Bone marrow aspirate smear.
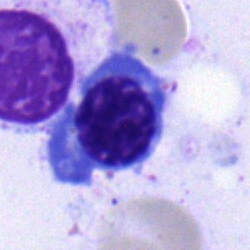
Specimen: bone marrow aspirate smear.
Cell: normoblast.
Lineage: erythroid.